Cell of interest centered in the field; bone marrow smear — 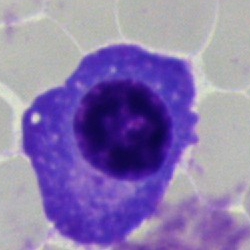Morphology consistent with a plasma cell.